Bone marrow smear · 250×250 px · cell of interest centered in the field:
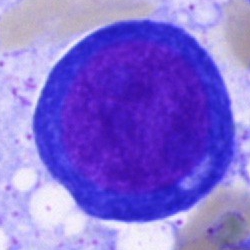 {"cell_type": "pronormoblast"}